40× objective, oil immersion; bone marrow aspirate smear: 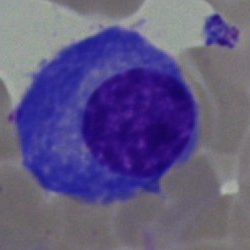Morphology consistent with a plasma cell.